250×250 px · single-cell crop · bone marrow aspirate smear:
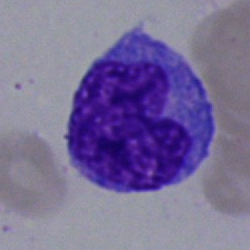
This is a monocyte.